Bone marrow smear. Brightfield, 40× oil-immersion objective
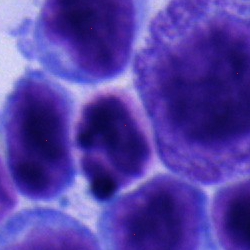 Showing a neutrophil (segmented).